Bone marrow smear · May-Grünwald-Giemsa/Pappenheim stain:
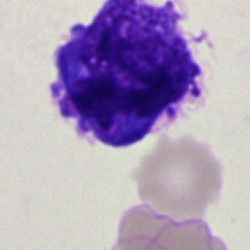
Impression — blast.